Bone marrow smear: 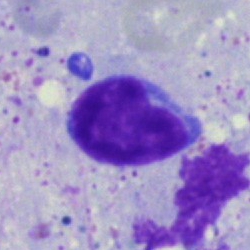
Specimen: bone marrow aspirate smear.
Classification: lymphocyte.